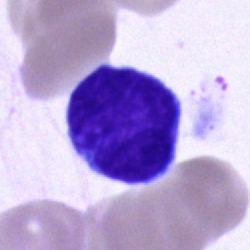 {"cell_type": "lymphocyte", "lineage": "lymphoid"}